Bone marrow aspirate smear; single-cell crop: 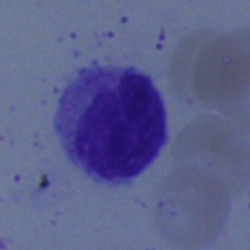The morphological class is neutrophil (band).